Bone marrow smear
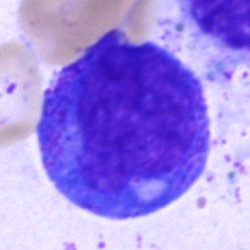 Cell type = promyelocyte.